May-Grünwald-Giemsa stain. Bone marrow smear: 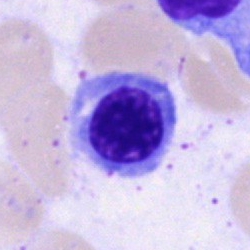

The classification is nucleated red cell.